Cell of interest centered in the field. Bone marrow aspirate smear — 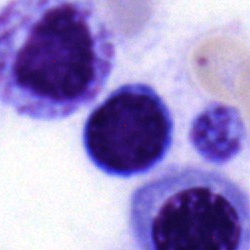
Cell at the center identified as a lymphocyte.